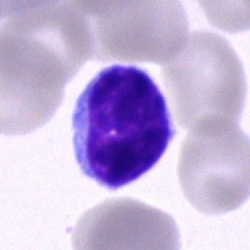 Cell type — lymphocyte.